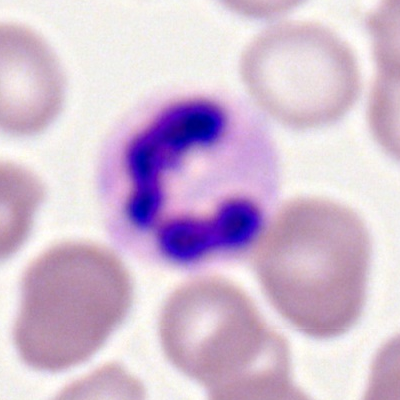

{"cell_type": "segmented neutrophil", "lineage": "myeloid"}